Bone marrow aspirate smear: 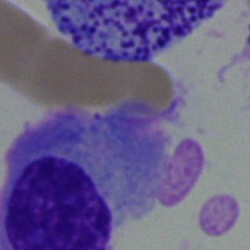 The cell shown is a plasmacyte.